MGG-stained. 250 by 250 pixels. Bone marrow smear:
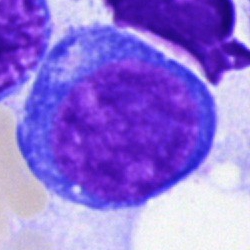

The morphological class is blast.